May-Grünwald-Giemsa stain · bone marrow aspirate smear — 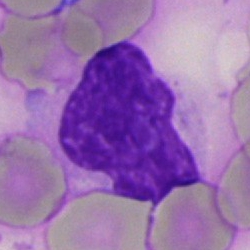Impression → artifact.